Cell of interest centered in the field. Bone marrow smear.
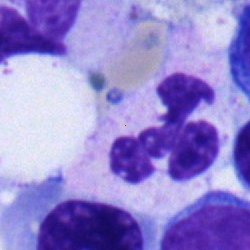
Cell type: polymorphonuclear neutrophil.